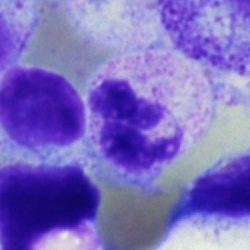
A neutrophil (segmented).